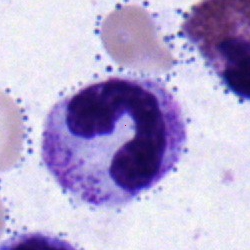 Morphological class: band neutrophil.